Bone marrow smear · brightfield, 40× oil-immersion objective
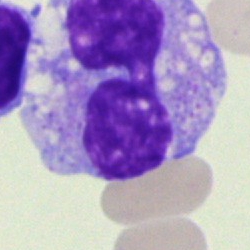
Classification = monocyte.